Bone marrow aspirate smear.
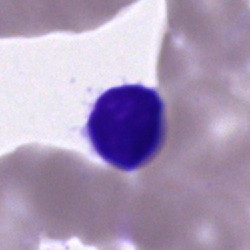
Classification = lymphocyte.